250 by 250 pixels; May-Grünwald-Giemsa stain; bone marrow aspirate smear: 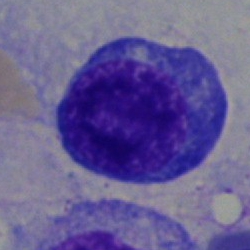
Classification = pronormoblast.